Bone marrow smear — 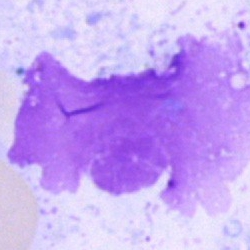
The cell is artifact.